Field centered on one cell. Bone marrow smear. Pappenheim-stained: 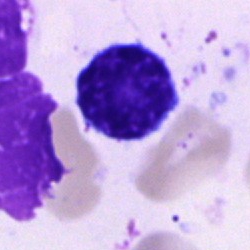
Morphology consistent with a lymphocyte.